Cropped around one cell; bone marrow smear; brightfield, 40× oil-immersion objective
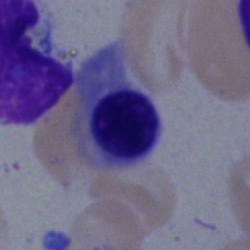 Specimen: bone marrow smear.
Cell type: nucleated red cell.
Lineage: erythroid.